Bone marrow smear · cell of interest centered in the field
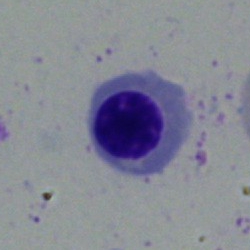
Cell type = nucleated red cell.